Peripheral blood film · 100× oil immersion
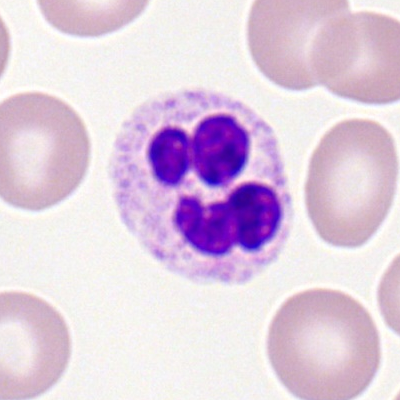

Cell at the center identified as a polymorphonuclear neutrophil.